Peripheral blood smear; Romanowsky-type stain; 100× oil immersion, 14.14 px/µm.
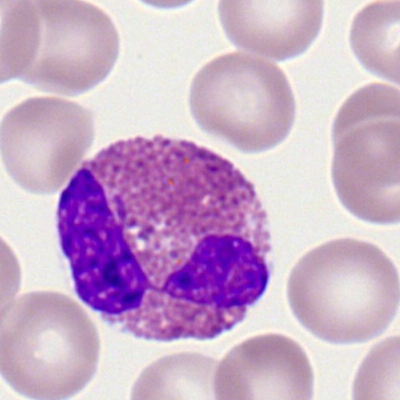The cell type is eosinophilic granulocyte.